Bone marrow smear. 250×250 — 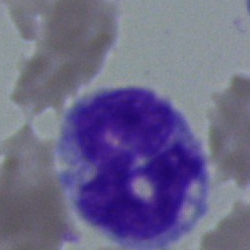 Q: Which cell type is shown here?
A: It is a monocyte.